May-Grünwald-Giemsa/Pappenheim stain. Bone marrow smear. Image size 250×250
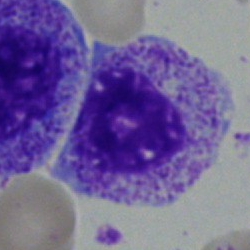 A myelocyte.